Pappenheim-stained · bone marrow aspirate smear — 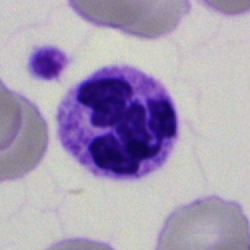
Cell type: polymorphonuclear neutrophil.